Bone marrow aspirate smear; 250×250; 40× objective, oil immersion
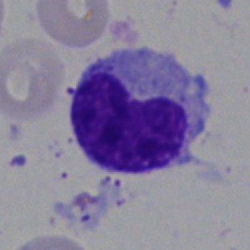
Q: Identify the cell.
A: It is a metamyelocyte.